Peripheral blood film · single-cell crop · 100× oil immersion, 14.14 px/µm — 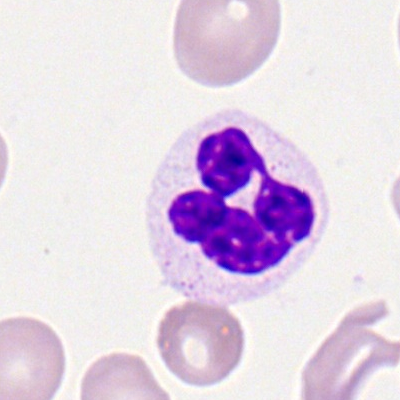Specimen: peripheral blood smear.
Cell type: polymorphonuclear neutrophil.